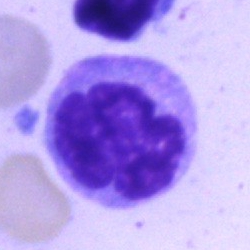 Specimen: bone marrow smear.
Cell: monocyte.
Lineage: myeloid.